250 by 250 pixels · bone marrow aspirate smear.
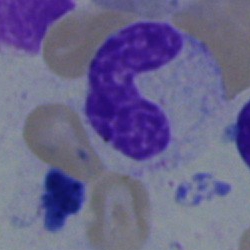 Cell type — band neutrophil.